Bone marrow aspirate smear: 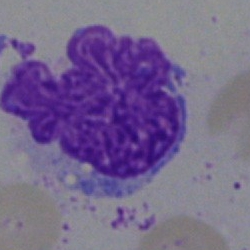
Q: What is shown here?
A: This is an artifact.